40× objective, oil immersion. Bone marrow aspirate smear: 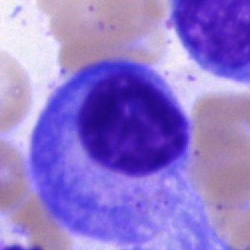
This is a plasmacyte.